Bone marrow aspirate smear · MGG-stained
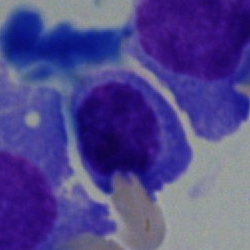

Q: What type of cell is this?
A: Plasma cell.